Bone marrow aspirate smear · May-Grünwald-Giemsa/Pappenheim stain.
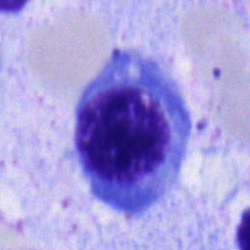

Q: What is shown here?
A: Nucleated red blood cell.